Bone marrow aspirate smear · Pappenheim-stained
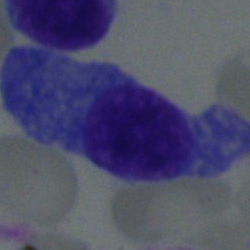
A plasma cell.